400×400; peripheral blood smear — 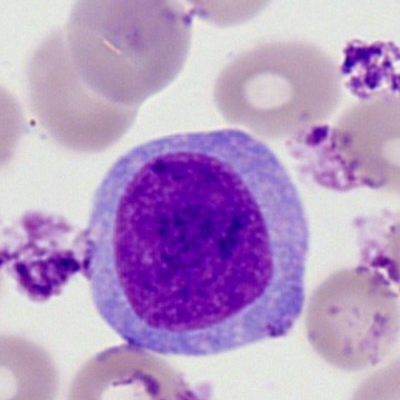

Morphology → myeloblast.